Bone marrow aspirate smear. Pappenheim-stained:
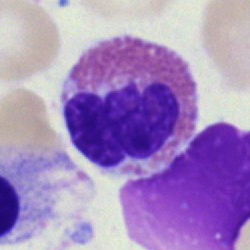
Impression → eosinophilic granulocyte.